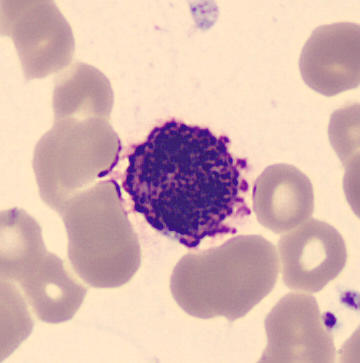From a peripheral blood smear: a basophil.